MGG-stained. Bone marrow aspirate smear
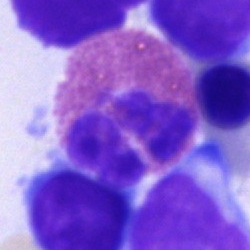

Q: What cell is this?
A: Eosinophil.